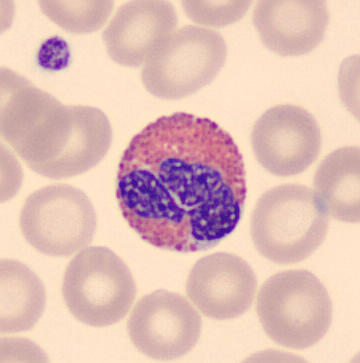Specimen: peripheral blood smear.
Morphological class: eosinophil.
Lineage: myeloid.